Bone marrow smear; cropped around one cell — 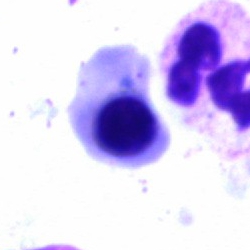

Specimen: bone marrow aspirate smear.
Cell type: nucleated red blood cell.
Lineage: erythroid.